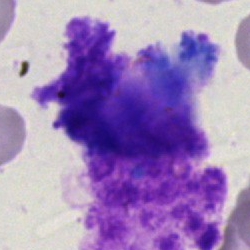

Morphological class = artifact.